Brightfield, 40× oil-immersion objective · bone marrow aspirate smear — 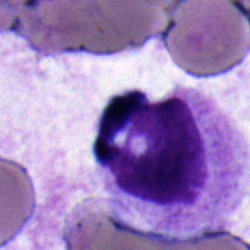 Morphology consistent with a segmented neutrophil.